Bone marrow smear
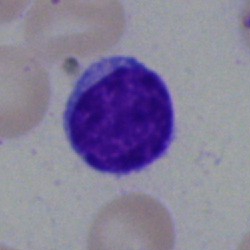

Impression → lymphocyte.